250×250 px. Bone marrow smear. 40× oil immersion.
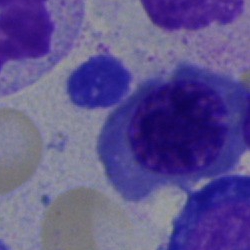 Specimen: bone marrow aspirate smear.
Cell: erythroblast.
Lineage: erythroid.